Bone marrow smear; field centered on one cell
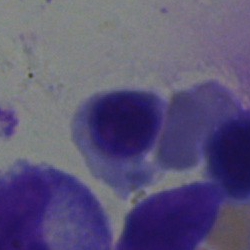Cell at the center identified as an erythroblast.